Bone marrow smear — 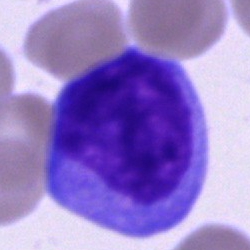 Morphology → blast.